Single-cell crop. Bone marrow smear:
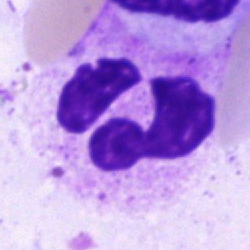

Q: Which cell type is shown here?
A: It is a polymorphonuclear neutrophil.